Bone marrow aspirate smear. Pappenheim-stained: 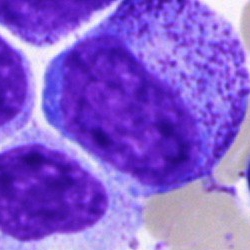Morphology → progranulocyte.